Peripheral blood film:
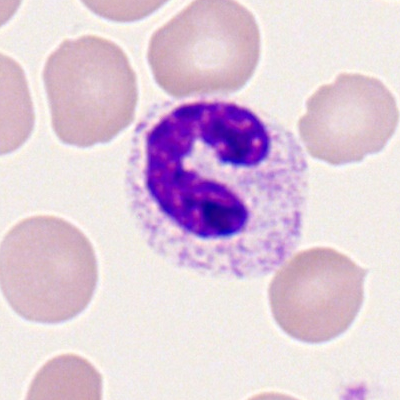
Morphology consistent with a band-form neutrophil.